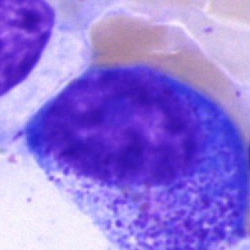 Morphology consistent with a progranulocyte.